Bone marrow smear:
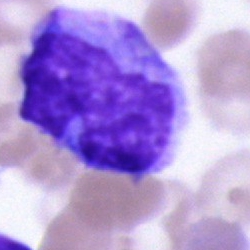 This is a monocyte.